Bone marrow smear — 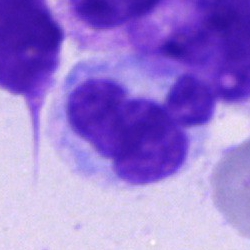 Impression — monocyte.